Peripheral blood smear · image size 400×400 · Romanowsky-stained:
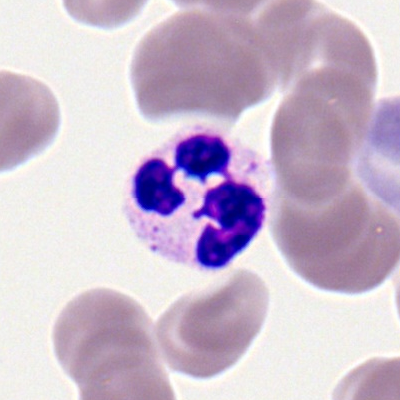 Segmented neutrophil.